Bone marrow aspirate smear
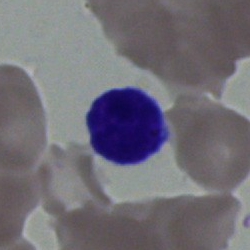
Morphological class = lymphocyte.